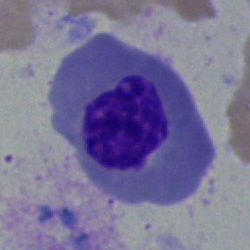

Showing a nucleated red blood cell.